Bone marrow aspirate smear: 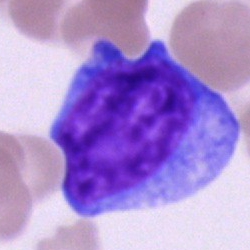
Cell at the center identified as a blast.